May-Grünwald-Giemsa/Pappenheim stain. 250×250 px. Bone marrow aspirate smear — 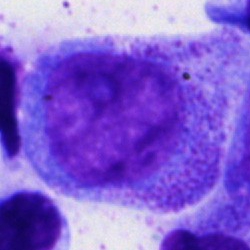 This is a progranulocyte.